250×250 px · bone marrow smear
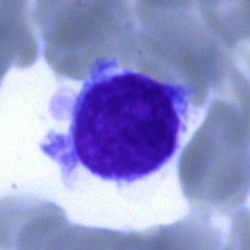
Q: What type of cell is this?
A: A hairy cell.